Bone marrow aspirate smear. Field centered on one cell.
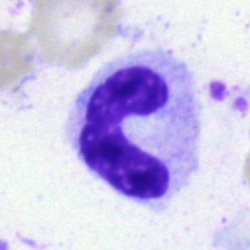
Classification = stab cell.